Peripheral blood smear. 100× objective, oil immersion
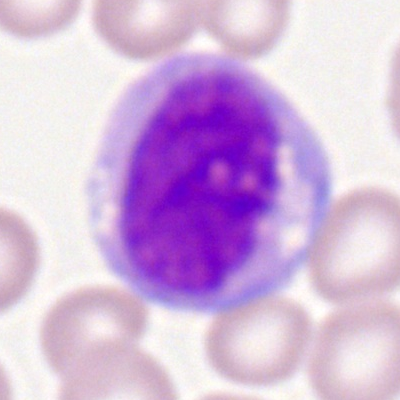
Cell at the center identified as a monocyte.